Bone marrow smear: 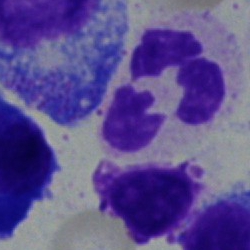 This is a segmented neutrophil.